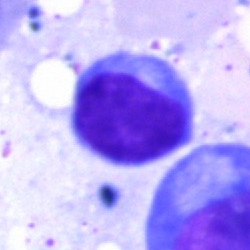Morphology — lymphocyte.